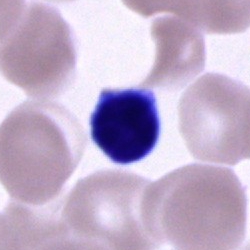Specimen: bone marrow aspirate smear.
Classification: lymphocyte.
Lineage: lymphoid.